Bone marrow smear. Pappenheim-stained:
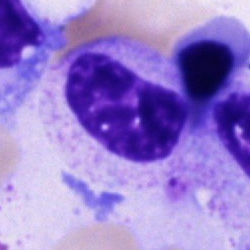
Q: Which cell type is shown here?
A: An unidentifiable cell.